Brightfield microscopy, 40× oil immersion · bone marrow aspirate smear.
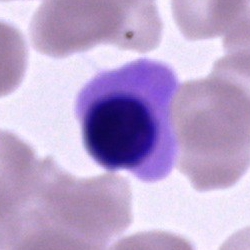 Nucleated red cell.